40× objective, oil immersion; bone marrow smear:
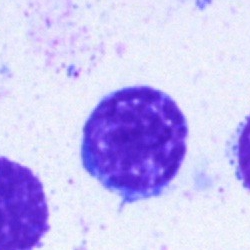
Morphology — lymphocyte.